May-Grünwald-Giemsa/Pappenheim stain; bone marrow aspirate smear: 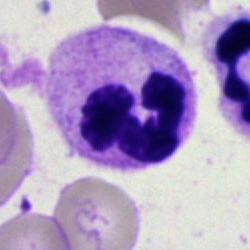

Specimen: bone marrow aspirate smear.
Classification: segmented neutrophil.
Lineage: myeloid.